Image size 250×250; Pappenheim-stained; bone marrow smear:
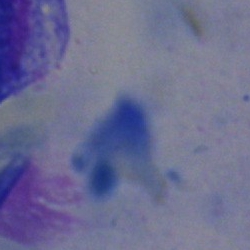Morphology consistent with an artifact.